Bone marrow aspirate smear.
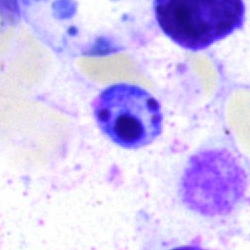
Showing an artefact.